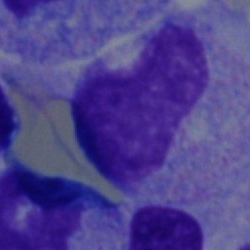The cell shown is an artifact.